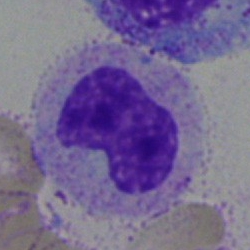A metamyelocyte on a bone marrow smear.